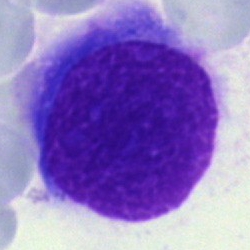 Cell = artifact.